May-Grünwald-Giemsa stain. Bone marrow smear
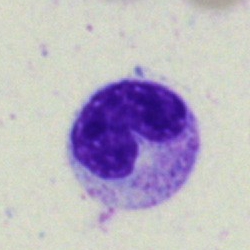

Cell type — neutrophil (band).